Peripheral blood smear; field centered on one cell — 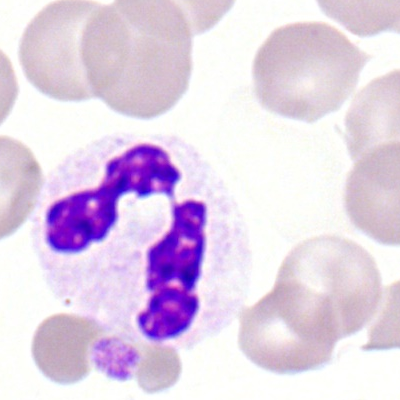

Morphology → segmented neutrophil.